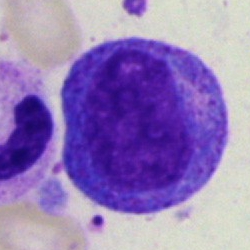
Cell: progranulocyte.